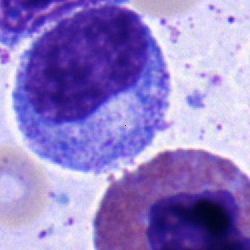Impression → promyelocyte.